Bone marrow smear: 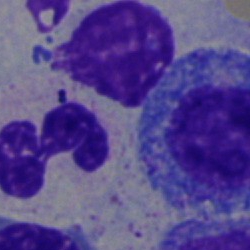

Showing a neutrophil (segmented).